Cropped around one cell; bone marrow smear:
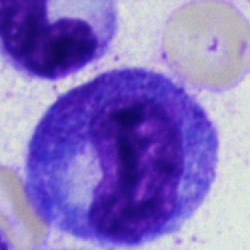 The cell shown is a progranulocyte.